Image size 250×250 · brightfield, 40× oil-immersion objective · bone marrow aspirate smear:
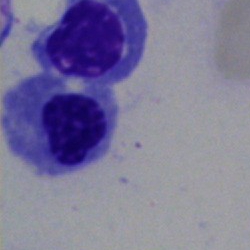 This is a nucleated red cell.